Bone marrow smear · cropped around one cell: 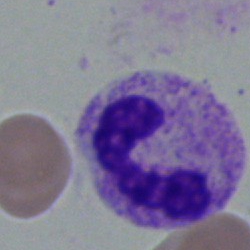Showing a polymorphonuclear neutrophil.